Peripheral blood smear — 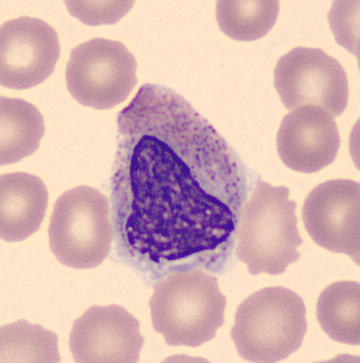
Q: What cell is this?
A: This is a metamyelocyte.